Bone marrow aspirate smear: 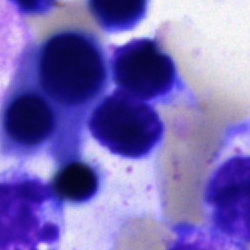 Nucleated red cell.